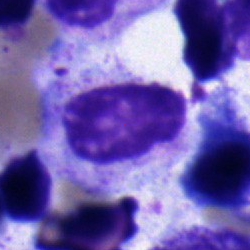 Classification: neutrophil (band).